Bone marrow aspirate smear · MGG-stained — 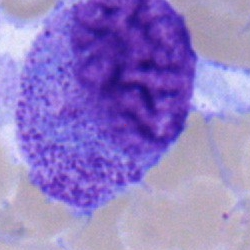
Morphology — promyelocyte.